Bone marrow smear · 40× objective, oil immersion — 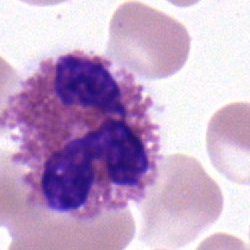 The cell is eosinophilic granulocyte.